Peripheral blood smear.
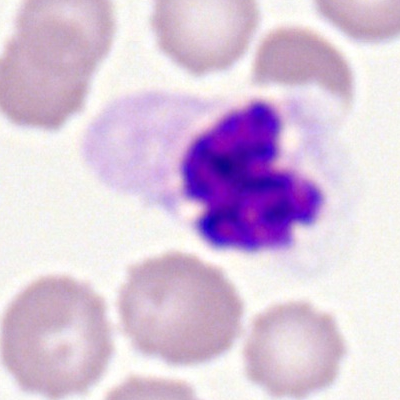 Q: Which cell type is shown here?
A: It is a neutrophil (segmented).